MGG-stained. Bone marrow aspirate smear: 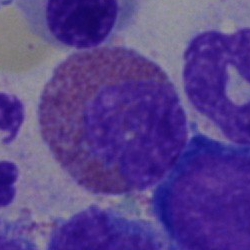
Cell at the center identified as an eosinophil.